Romanowsky-type stain. Peripheral blood smear — 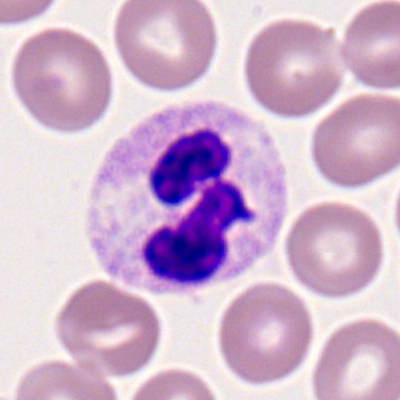

Cell at the center identified as a polymorphonuclear neutrophil.